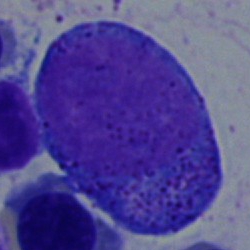

The cell type is promyelocyte.